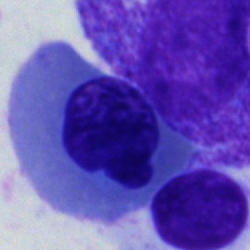

Specimen: bone marrow smear.
Morphological class: nucleated red cell.